Bone marrow smear · May-Grünwald-Giemsa/Pappenheim stain:
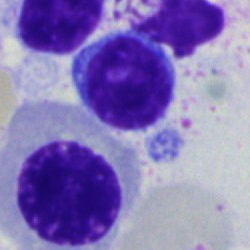
Specimen: bone marrow aspirate smear.
Cell: normoblast.
Lineage: erythroid.